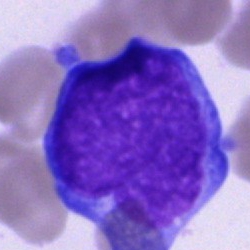 Morphology → blast cell.